Pappenheim-stained; field centered on one cell; bone marrow smear: 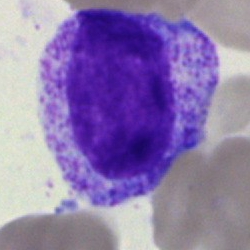Specimen: bone marrow smear.
Classification: myelocyte.
Lineage: myeloid.